Peripheral blood smear; 100× oil immersion; Romanowsky stain: 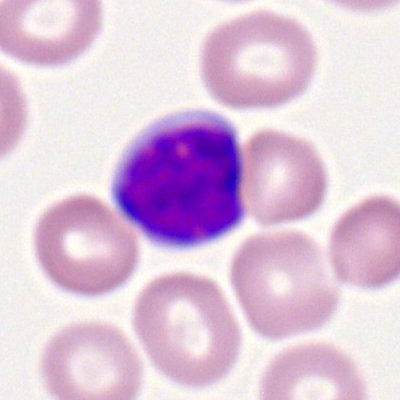
Showing a typical lymphocyte.